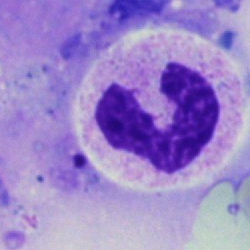

A polymorphonuclear neutrophil.